Pappenheim-stained · bone marrow aspirate smear
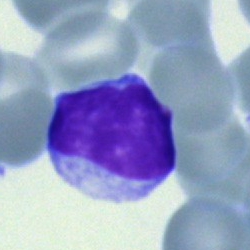 Lymphocyte.